Bone marrow smear
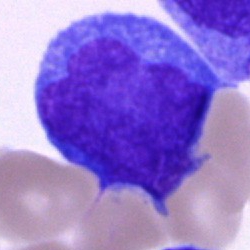
Cell type: blast.